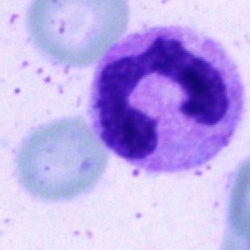
Cell type: polymorphonuclear neutrophil.